Bone marrow smear — 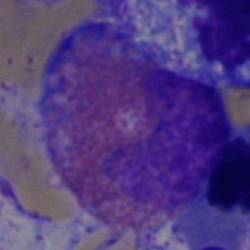Q: Which cell type is shown here?
A: It is an eosinophil.